Bone marrow smear; image size 250×250; field centered on one cell.
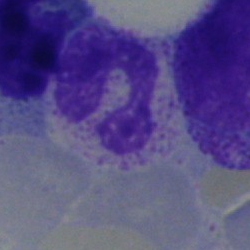Q: What type of cell is this?
A: It is a band-form neutrophil.